40× oil immersion · bone marrow aspirate smear · 250×250 px: 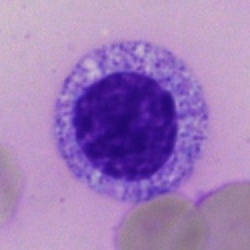
Q: What type of cell is this?
A: It is a myelocyte.